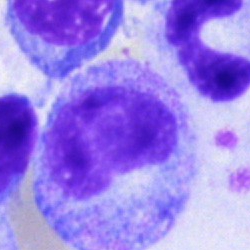 A progranulocyte.